Bone marrow aspirate smear
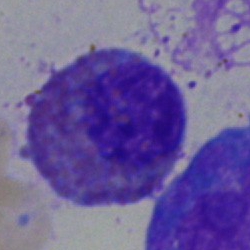

Morphology consistent with an eosinophilic granulocyte.